Bone marrow aspirate smear:
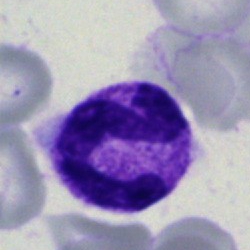
Q: What is shown here?
A: It is a polymorphonuclear neutrophil.